MGG-stained · bone marrow aspirate smear:
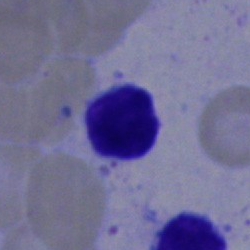
Cell at the center identified as a lymphocyte.